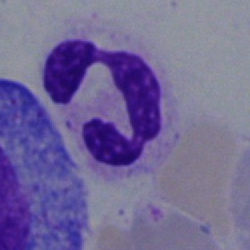 The classification is segmented neutrophil.